Bone marrow aspirate smear · 250×250
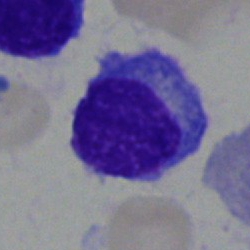
A plasma cell.